40× oil immersion; field centered on one cell; bone marrow smear: 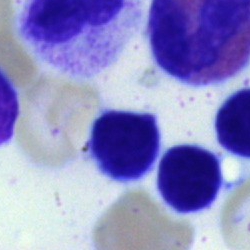 This is a lymphocyte.